Image size 250×250; Pappenheim-stained; bone marrow aspirate smear.
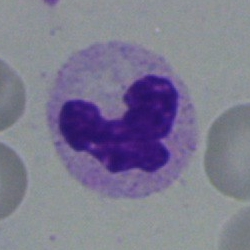
Specimen: bone marrow smear.
Morphological class: polymorphonuclear neutrophil.
Lineage: myeloid.